Bone marrow aspirate smear:
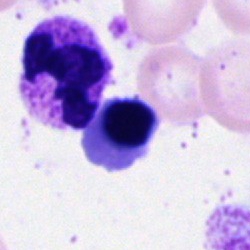
Cell at the center identified as an erythroblast.